Bone marrow smear — 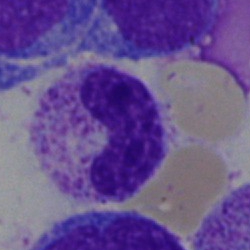
Q: What type of cell is this?
A: This is a neutrophil (band).